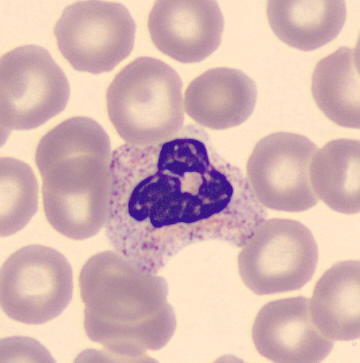 Cell = neutrophil (segmented).